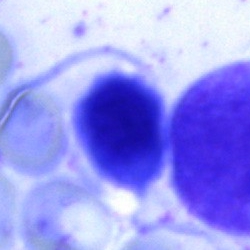
Showing an unidentifiable cell.